Bone marrow smear:
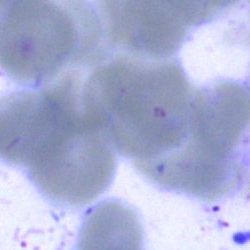Cell at the center identified as an artefact.